Bone marrow smear.
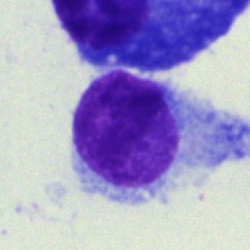Morphology consistent with a hairy cell.